Cropped around one cell; bone marrow aspirate smear:
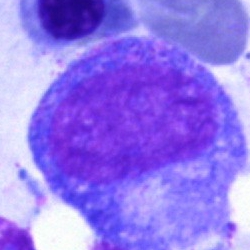Showing a progranulocyte.